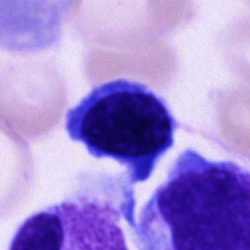

Bone marrow smear showing an unidentifiable cell.